Brightfield, 40× oil-immersion objective; bone marrow smear: 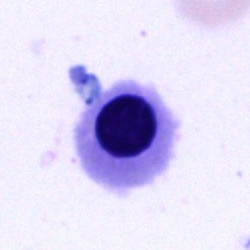

Q: What is shown here?
A: It is an erythroblast.